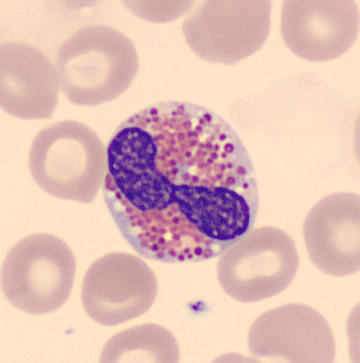Specimen: peripheral blood film.
Cell type: eosinophilic granulocyte.